Bone marrow aspirate smear:
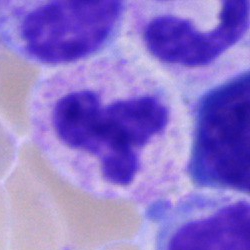
Impression — polymorphonuclear neutrophil.